Bone marrow smear: 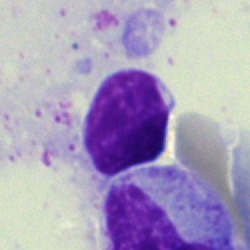Showing a lymphocyte.